Bone marrow aspirate smear:
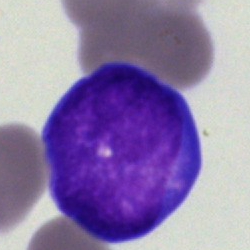Impression → blast.